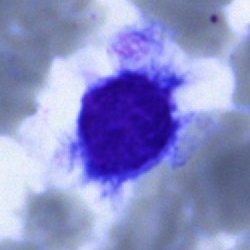 Specimen: bone marrow smear.
Morphological class: hairy cell.